Bone marrow aspirate smear.
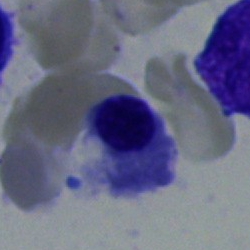

Cell at the center identified as an erythroblast.